Cell of interest centered in the field · bone marrow aspirate smear:
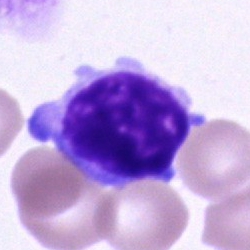

Cell type: lymphocyte.